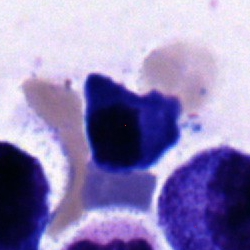 Morphology — plasma cell.